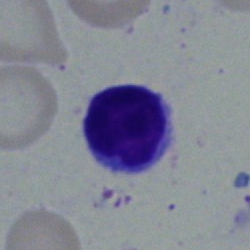 Cell type: lymphocyte.